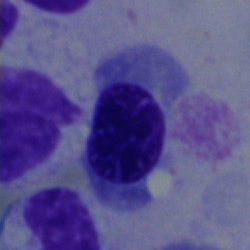

Bone marrow aspirate smear, cell at the center — nucleated red cell.